Bone marrow aspirate smear
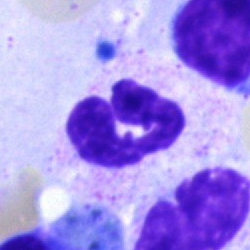
Cell — polymorphonuclear neutrophil.